Bone marrow aspirate smear · brightfield microscopy, 40× oil immersion
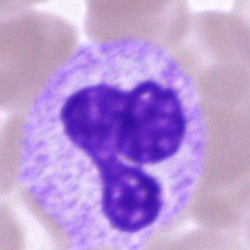

Morphological class — polymorphonuclear neutrophil.